Peripheral blood film — 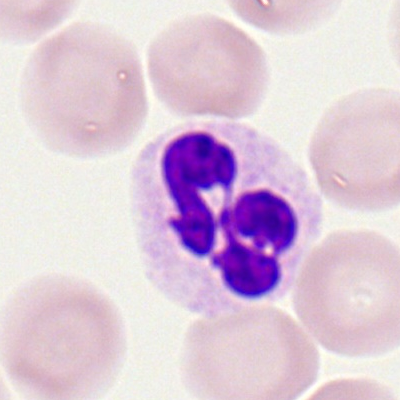
Morphology — neutrophil (segmented).